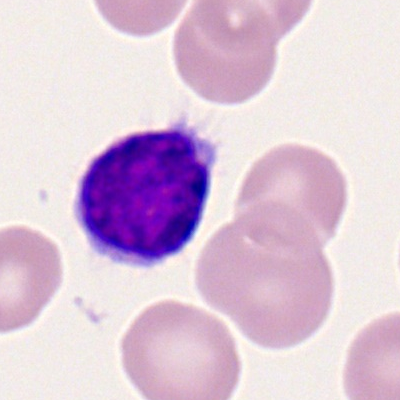 Typical lymphocyte.